Brightfield microscopy, 40× oil immersion; bone marrow smear — 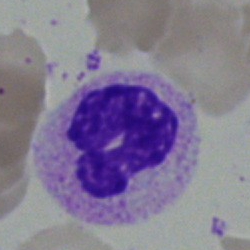
Q: Identify the cell.
A: Segmented neutrophil.